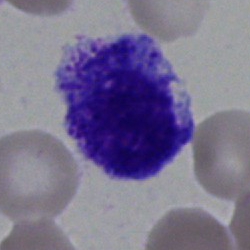
Morphological class: progranulocyte.